Bone marrow smear; MGG-stained
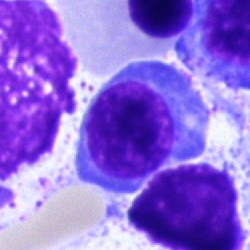

Showing an erythroblast.